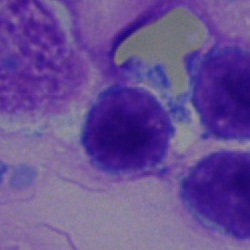Cell: lymphocyte.